Peripheral blood film: 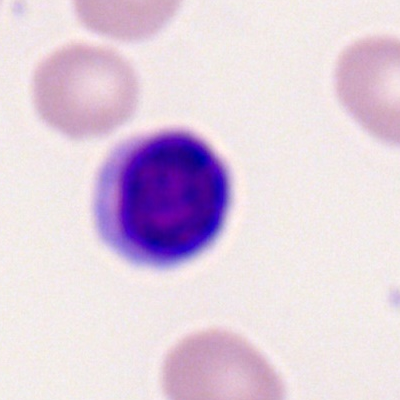
Q: Identify the cell.
A: It is a lymphocyte.